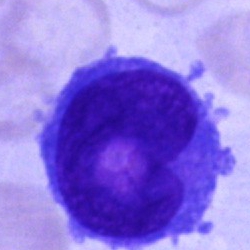 Classification: blast.